Bone marrow smear: 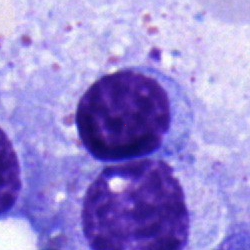
The cell shown is a lymphocyte.